250×250 px; bone marrow aspirate smear
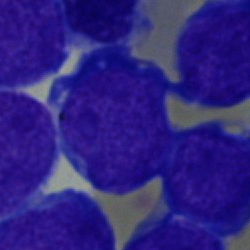

Impression — blast.